MGG-stained · brightfield, 40× oil-immersion objective · bone marrow smear — 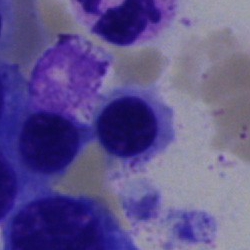
Morphological class: normoblast.